Bone marrow aspirate smear:
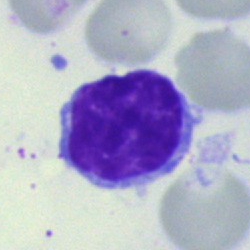 Q: What is shown here?
A: A lymphocyte.